Bone marrow aspirate smear; brightfield, 40× oil-immersion objective.
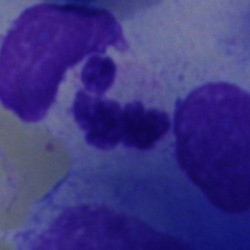 Cell at the center identified as an artifact.